250×250 px. Bone marrow smear: 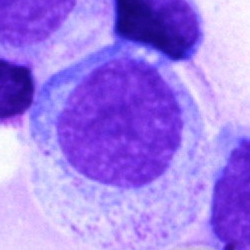

Morphological class — myelocyte.